May-Grünwald-Giemsa/Pappenheim stain. Bone marrow aspirate smear
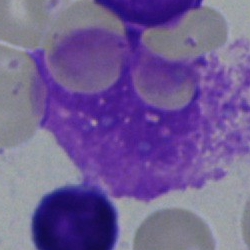

The cell is artefact.